Bone marrow smear — 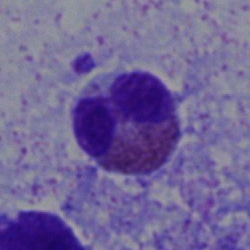

Morphology consistent with an eosinophilic granulocyte.